Bone marrow smear · 250×250
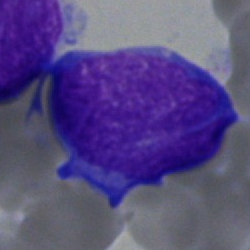Q: Which cell type is shown here?
A: Blast.